Bone marrow aspirate smear: 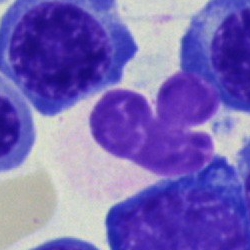 The cell shown is an artefact.